Cropped around one cell. Bone marrow aspirate smear: 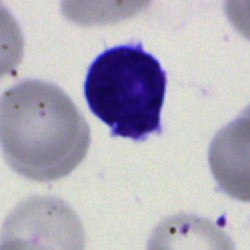 Classification = blast cell.